Bone marrow smear · May-Grünwald-Giemsa stain · cell of interest centered in the field
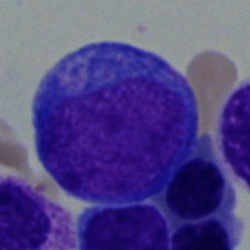
This is a pronormoblast.